Cropped around one cell · image size 250×250 · bone marrow smear:
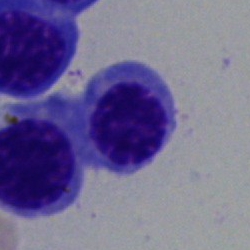 This is a nucleated red cell.